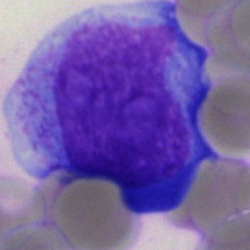Q: What is the morphological classification of this cell?
A: It is a progranulocyte.